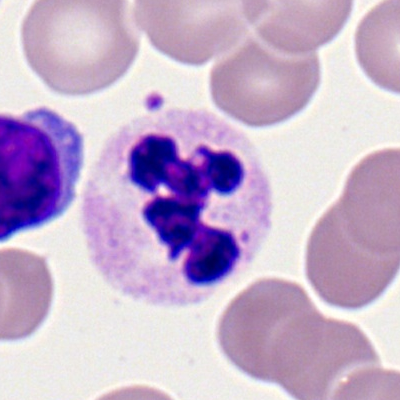
Cell = segmented neutrophil.